Single-cell crop · bone marrow smear · brightfield, 40× oil-immersion objective — 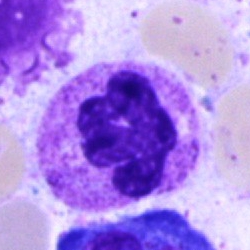Morphology consistent with a polymorphonuclear neutrophil.